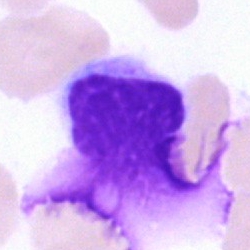Q: What is shown here?
A: An artifact.